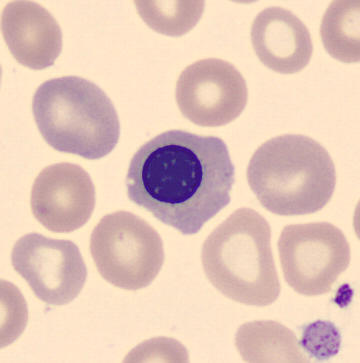Cell at the center identified as an erythroblast.

Peripheral blood film.